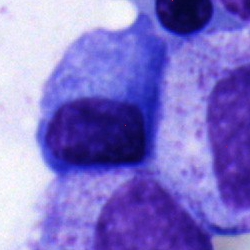
Impression → plasmacyte.